MGG-stained · brightfield microscopy, 40× oil immersion · bone marrow aspirate smear:
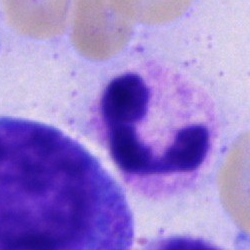 Specimen: bone marrow smear.
Cell type: segmented neutrophil.